Bone marrow smear
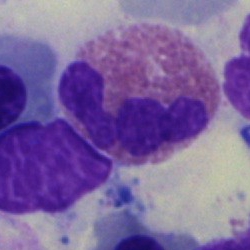 Showing an eosinophilic granulocyte.